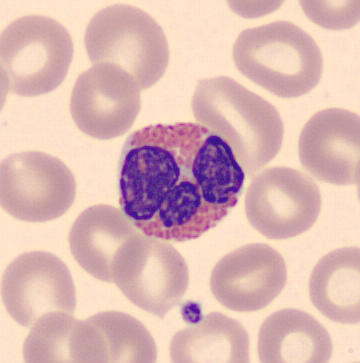
The cell shown is an eosinophilic granulocyte.